Bone marrow smear.
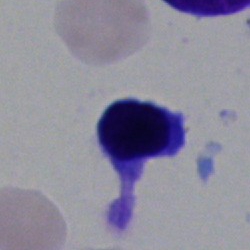Showing a lymphocyte.